Bone marrow smear. 40× objective, oil immersion: 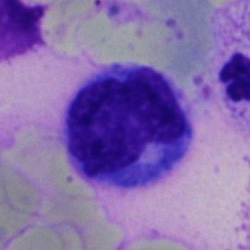{"cell_type": "monocyte"}